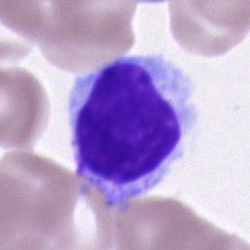
Impression — lymphocyte.